MGG-stained; image size 250×250; bone marrow smear:
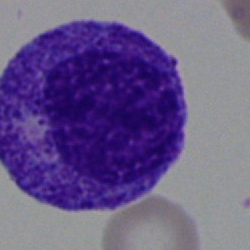

Morphology consistent with a promyelocyte.